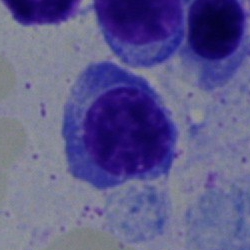

Q: Which cell type is shown here?
A: This is an erythroblast.